May-Grünwald-Giemsa stain · bone marrow aspirate smear: 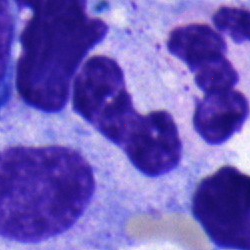
{"cell_type": "neutrophil (band)", "lineage": "myeloid"}